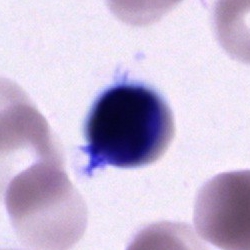An unidentifiable cell.